Bone marrow smear
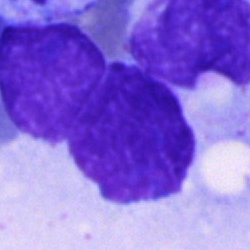

{"cell_type": "artefact"}